Image size 250×250 · bone marrow aspirate smear
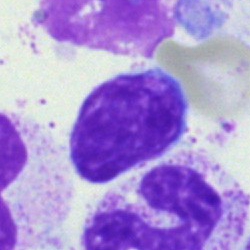

Q: What is the morphological classification of this cell?
A: It is a lymphocyte.